Bone marrow aspirate smear · field centered on one cell · 250×250
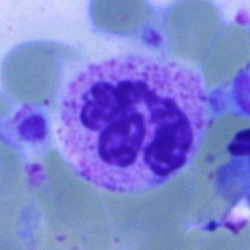
Q: What cell is this?
A: A neutrophil (segmented).